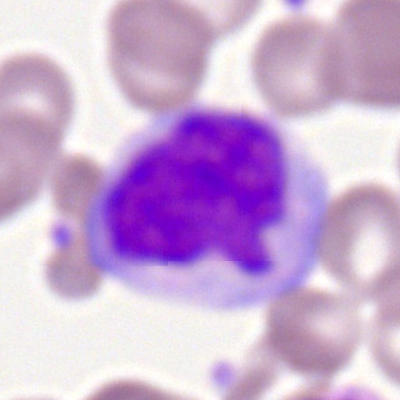
Cell — monocyte.